Single-cell crop · bone marrow smear — 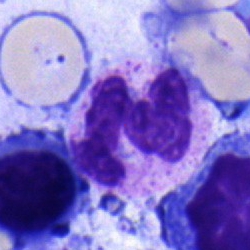
Impression → neutrophil (segmented).